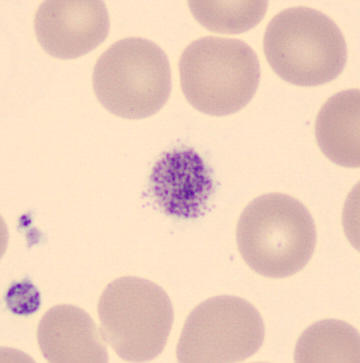Identified as a thrombocyte. Peripheral blood smear.